Bone marrow smear; field centered on one cell.
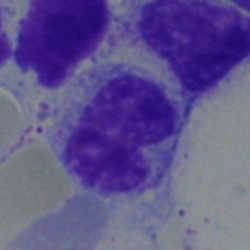

Morphological class: neutrophil (band).